Bone marrow smear:
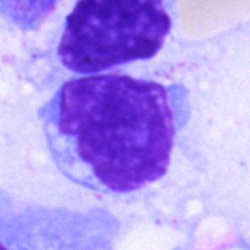
Specimen: bone marrow smear.
Morphological class: lymphocyte.
Lineage: lymphoid.